Bone marrow aspirate smear
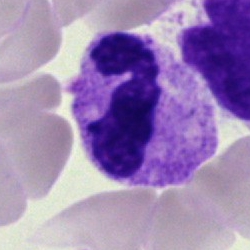
Q: Which cell type is shown here?
A: Segmented neutrophil.